Bone marrow smear; May-Grünwald-Giemsa stain; brightfield, 40× oil-immersion objective — 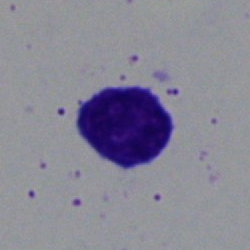

{"cell_type": "lymphocyte"}